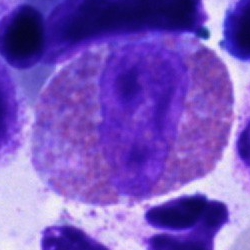

Q: Identify the cell.
A: It is an eosinophilic granulocyte.